Peripheral blood film. 400 by 400 pixels — 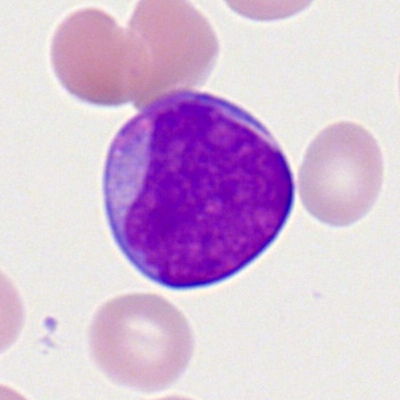Cell: myeloblast.